250×250 · bone marrow smear: 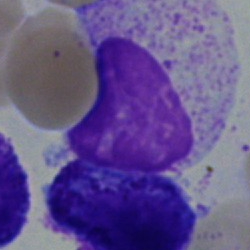Morphology — myelocyte.